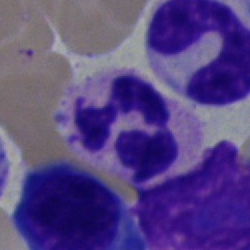Q: What is the morphological classification of this cell?
A: This is a segmented neutrophil.